Bone marrow smear; 250 by 250 pixels: 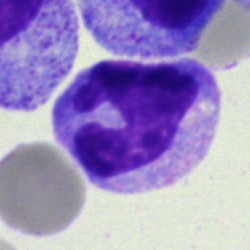

Cell type — monocyte.